Bone marrow smear:
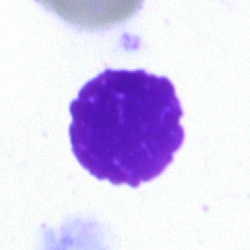Specimen: bone marrow aspirate smear.
Cell: artefact.